Peripheral blood smear:
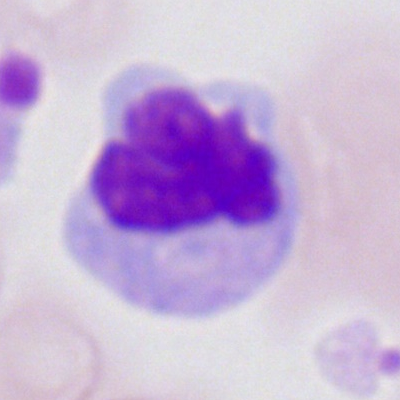 Specimen: peripheral blood smear.
Morphological class: monocyte.
Lineage: myeloid.